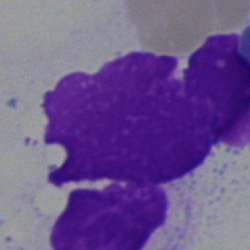 An artefact on a bone marrow smear.